Single-cell crop; bone marrow smear; May-Grünwald-Giemsa/Pappenheim stain — 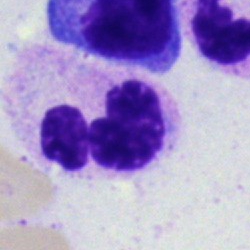

Showing a segmented neutrophil.